Peripheral blood smear. 100× oil immersion
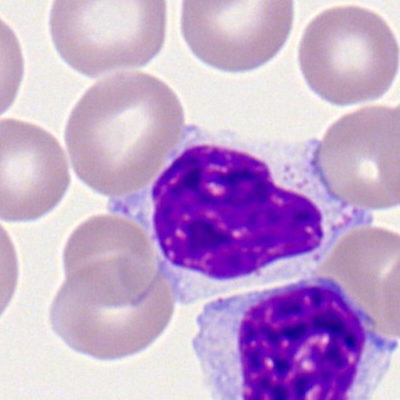
{"cell_type": "lymphocyte", "lineage": "lymphoid"}